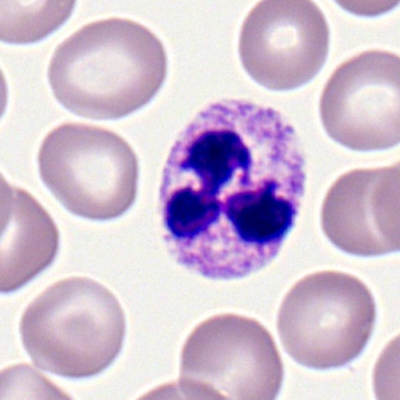 The cell type is polymorphonuclear neutrophil.